Bone marrow smear — 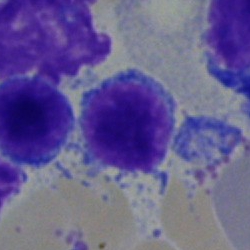

Showing a lymphocyte.